Peripheral blood film · 400×400 · Romanowsky-type stain: 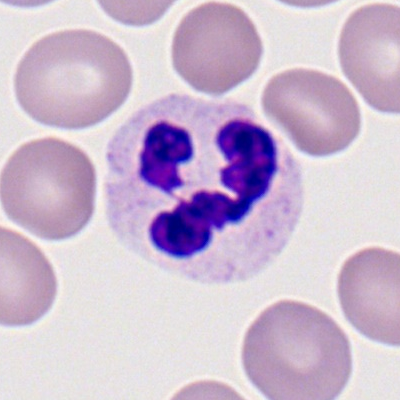

Cell = polymorphonuclear neutrophil.